250×250. May-Grünwald-Giemsa stain. Bone marrow smear
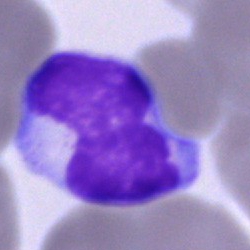

A lymphocyte.